Peripheral blood film — 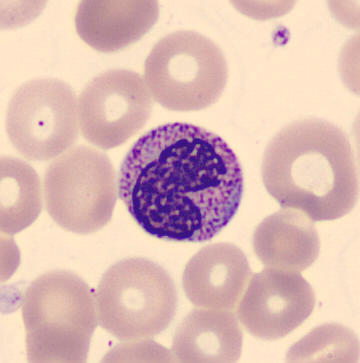 Classification = metamyelocyte.